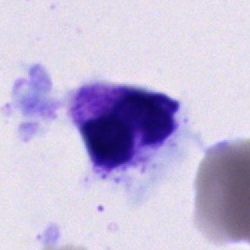The cell is segmented neutrophil.